Bone marrow aspirate smear · 250×250
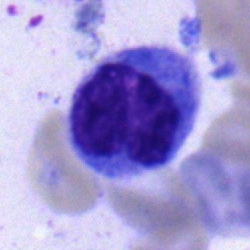

The cell type is monocyte.